250 by 250 pixels · bone marrow smear · brightfield, 40× oil-immersion objective:
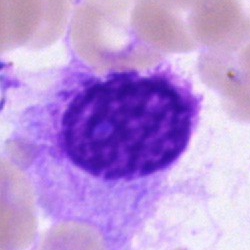

{"cell_type": "artifact"}